Bone marrow smear. 40× objective, oil immersion:
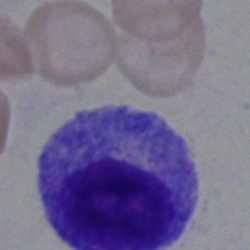

Cell type = myelocyte.